Bone marrow aspirate smear:
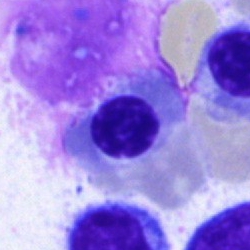
Q: What is shown here?
A: A nucleated red blood cell.